Bone marrow smear.
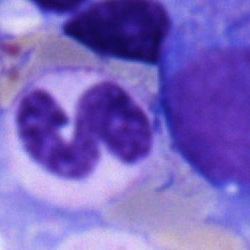 Cell at the center identified as a neutrophil (segmented).